Bone marrow smear. Brightfield microscopy, 40× oil immersion:
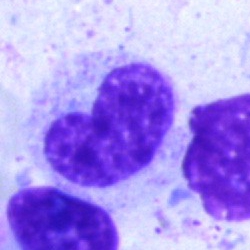 Q: Which cell type is shown here?
A: This is a band-form neutrophil.